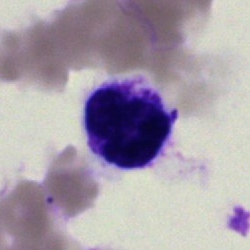Specimen: bone marrow aspirate smear.
Classification: artifact.